Bone marrow aspirate smear:
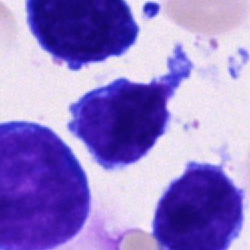
A lymphocyte.